Image size 250×250; bone marrow smear
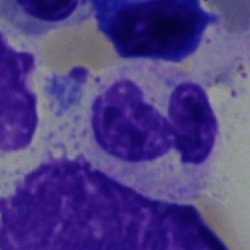

Q: Which cell type is shown here?
A: This is a segmented neutrophil.